Bone marrow smear.
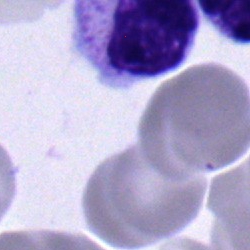 Impression → metamyelocyte.